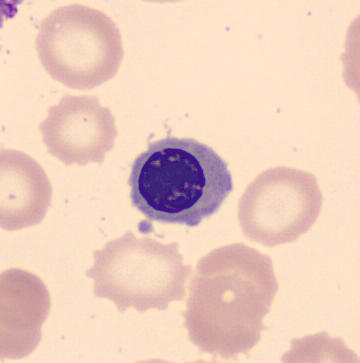
Acquisition: Peripheral blood film. Cell at the center identified as an erythroblast.